Bone marrow aspirate smear
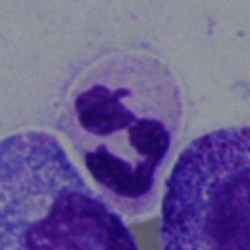Q: Which cell type is shown here?
A: Neutrophil (segmented).